MGG-stained. Bone marrow aspirate smear. Cropped around one cell:
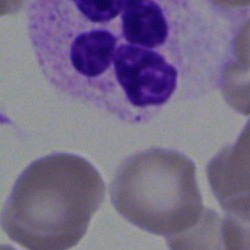 Specimen: bone marrow smear.
Cell type: segmented neutrophil.
Lineage: myeloid.